Pappenheim-stained · bone marrow aspirate smear · 250×250 px: 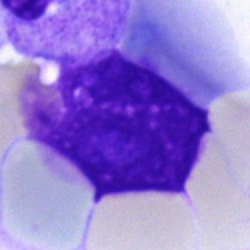 Q: What is shown here?
A: An artifact.